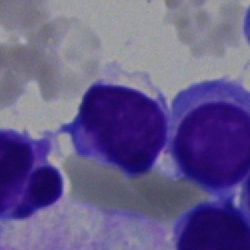

Morphology — lymphocyte.